Bone marrow smear
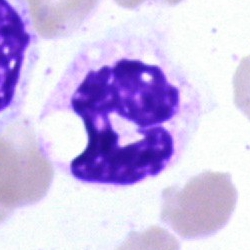
Neutrophil (segmented).